Peripheral blood film.
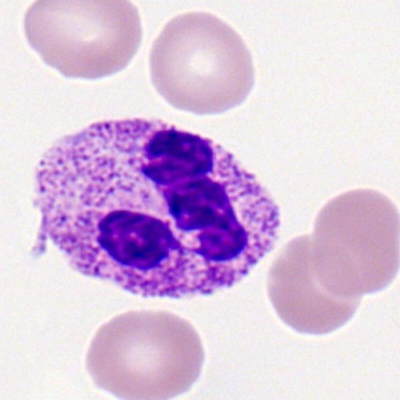Morphological class — neutrophil (segmented).